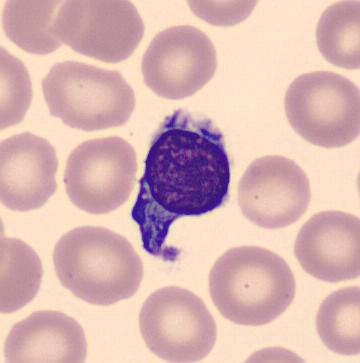
Morphology → lymphocyte.